Field centered on one cell. Brightfield microscopy, 40× oil immersion. Bone marrow aspirate smear.
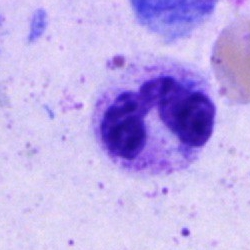 Morphology consistent with a neutrophil (segmented).